Bone marrow aspirate smear · brightfield, 40× oil-immersion objective.
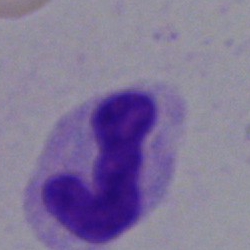 Morphological class — polymorphonuclear neutrophil.